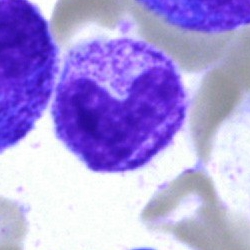
Specimen: bone marrow aspirate smear.
Classification: band neutrophil.
Lineage: myeloid.